Image size 250×250 · bone marrow aspirate smear:
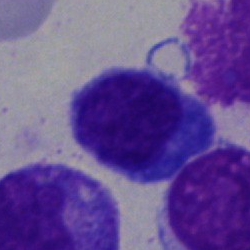Specimen: bone marrow smear.
Classification: lymphocyte.
Lineage: lymphoid.